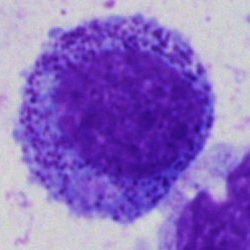

{"cell_type": "promyelocyte"}